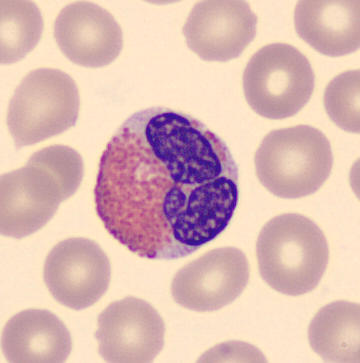Morphology — eosinophilic granulocyte. 360×363 px. Cell of interest centered in the field. Peripheral blood film.